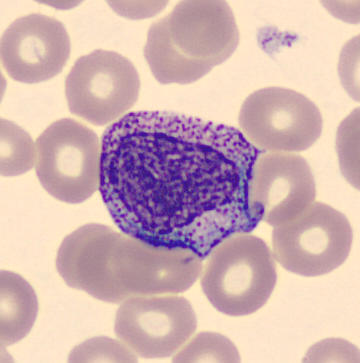

Image: Cell of interest centered in the field. Peripheral blood smear.

Cell at the center identified as a myelocyte.